100× oil immersion. Peripheral blood film. Cell of interest centered in the field: 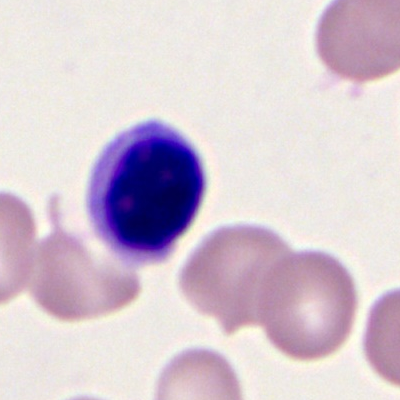The cell type is typical lymphocyte.